May-Grünwald-Giemsa/Pappenheim stain · 250 by 250 pixels · bone marrow smear:
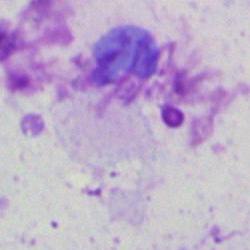 Artefact.